Brightfield microscopy, 40× oil immersion · bone marrow smear · single-cell crop:
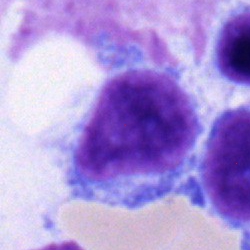Classification = lymphocyte.